MGG-stained. Bone marrow aspirate smear:
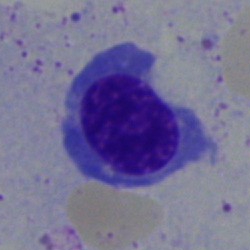{"cell_type": "normoblast"}